Bone marrow aspirate smear
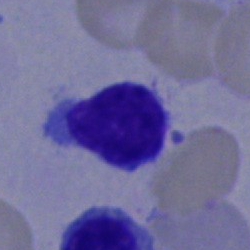
Specimen: bone marrow aspirate smear.
Cell: lymphocyte.
Lineage: lymphoid.